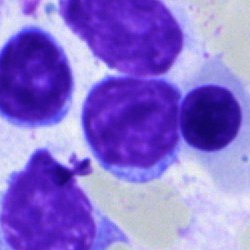 Showing a lymphocyte.